Bone marrow aspirate smear
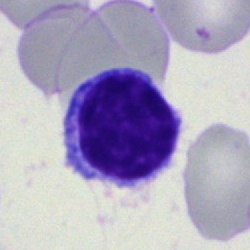The cell shown is a lymphocyte.